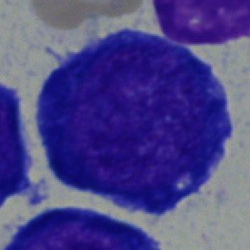
Cell type = proerythroblast.